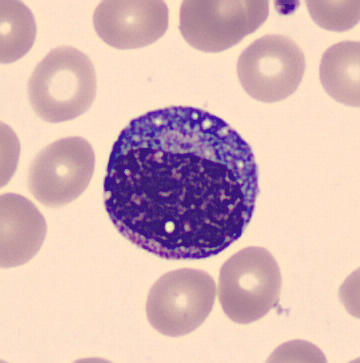
Cell at the center identified as a progranulocyte.
Preparation: Peripheral blood smear · 360 by 363 pixels · MGG-stained.